Bone marrow aspirate smear · 250×250 px — 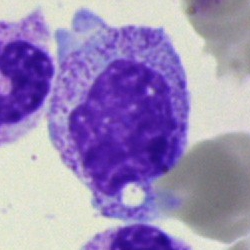 Cell at the center identified as a myelocyte.